Bone marrow smear:
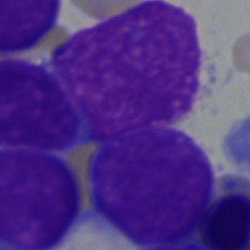

A blast.